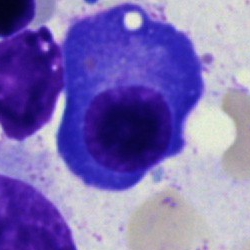

Showing a plasmacyte.